Bone marrow aspirate smear.
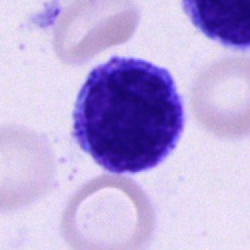 Q: What cell is this?
A: Unidentifiable cell.